Bone marrow aspirate smear — 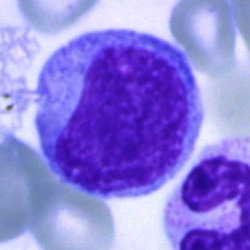
Cell: blast.